Peripheral blood smear. Automated cell imaging (CellaVision DM96). Single-cell crop:
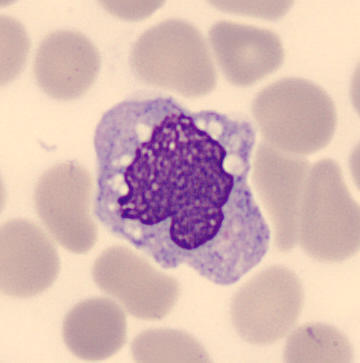

Specimen: peripheral blood film.
Cell type: monocyte.